Bone marrow smear — 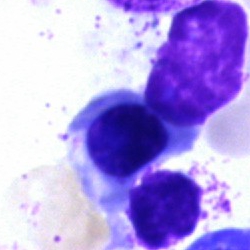
Specimen: bone marrow smear.
Cell: normoblast.
Lineage: erythroid.